Bone marrow aspirate smear
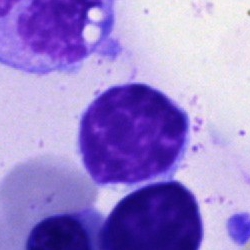 Specimen: bone marrow smear.
Morphological class: lymphocyte.
Lineage: lymphoid.